250 by 250 pixels. Bone marrow smear: 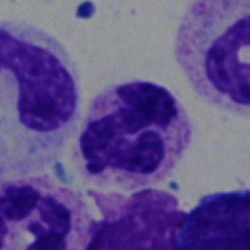
Showing a neutrophil (segmented).